40× oil immersion. Bone marrow smear: 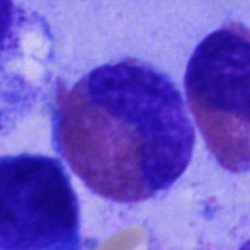 {"cell_type": "eosinophilic granulocyte"}